Bone marrow aspirate smear:
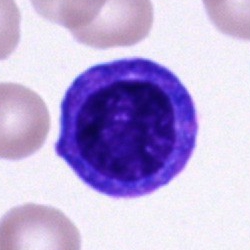 Specimen: bone marrow smear.
Morphological class: unidentifiable cell.